Bone marrow smear. Pappenheim-stained
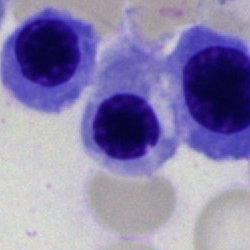An erythroblast.